Cropped around one cell · bone marrow aspirate smear: 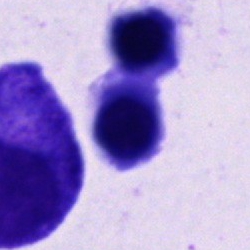

Cell type — unidentifiable cell.